Peripheral blood film:
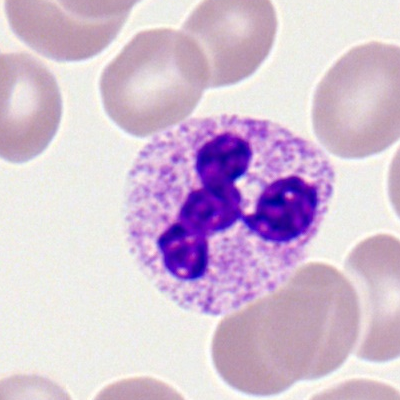Q: Identify the cell.
A: Neutrophil (segmented).